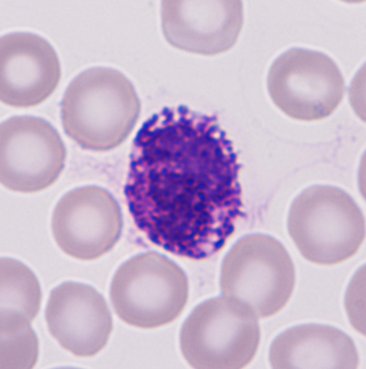Acquisition: Peripheral blood smear. Cell type = basophilic granulocyte.